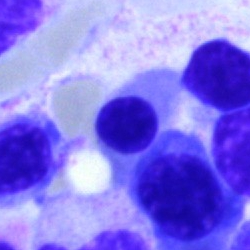

A nucleated red cell on a bone marrow smear.